Peripheral blood smear
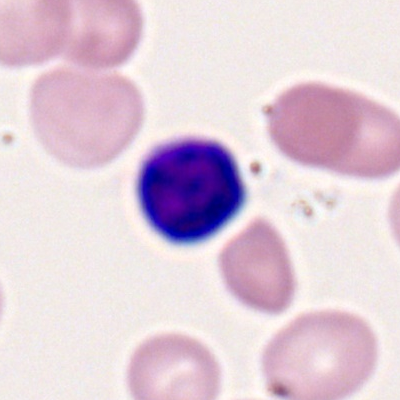

The cell shown is a lymphocyte.